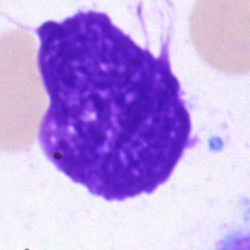
Specimen: bone marrow aspirate smear.
Classification: artifact.